May-Grünwald-Giemsa stain; 250×250 px; bone marrow smear:
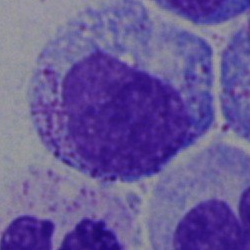 Morphology → progranulocyte.